Bone marrow aspirate smear — 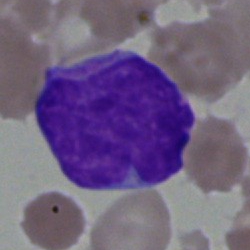 Blast.